40× oil immersion. Bone marrow smear: 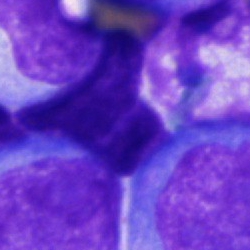Q: Identify the cell.
A: It is an unidentifiable cell.